250×250 px · bone marrow smear · single-cell crop
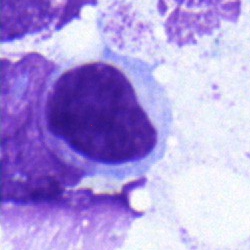

The cell shown is a lymphocyte.